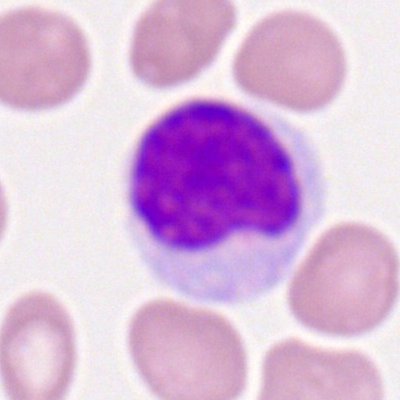
Impression — typical lymphocyte.